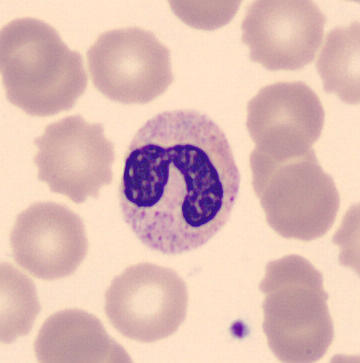
Specimen: peripheral blood smear.
Cell type: neutrophil (band).